100× objective, oil immersion; peripheral blood film; cropped around one cell.
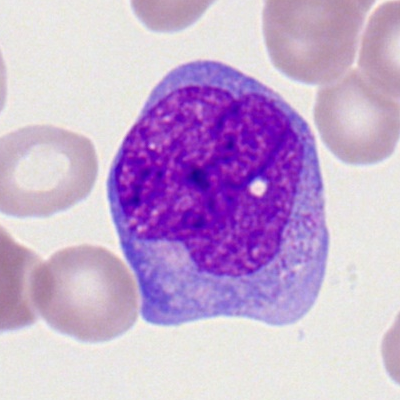Q: Identify the cell.
A: It is a monocyte.